Bone marrow aspirate smear; 250×250 px; cropped around one cell.
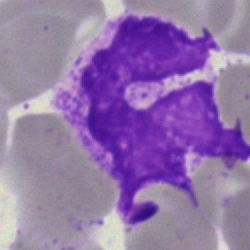 Cell type = artifact.